Image size 250×250; Pappenheim-stained; bone marrow smear:
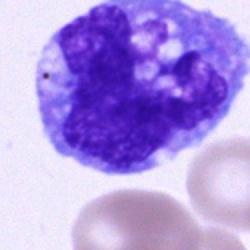
Impression → monocyte.